Bone marrow aspirate smear:
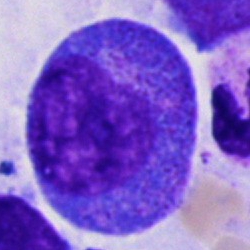

Impression → promyelocyte.